Bone marrow aspirate smear:
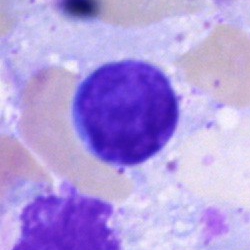 Specimen: bone marrow aspirate smear.
Morphological class: lymphocyte.
Lineage: lymphoid.